May-Grünwald-Giemsa stain; bone marrow smear; single-cell crop: 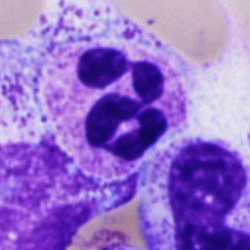Morphology consistent with a polymorphonuclear neutrophil.